Bone marrow smear:
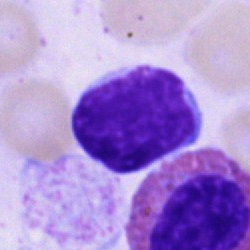

Showing a lymphocyte.